Bone marrow smear. 250×250
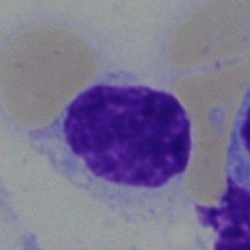
{"cell_type": "lymphocyte"}